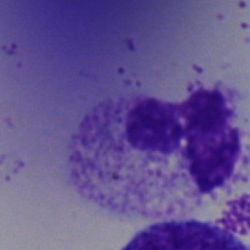 Classification = polymorphonuclear neutrophil.